Peripheral blood smear: 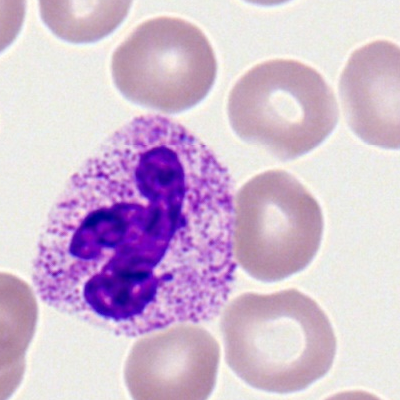
{"cell_type": "neutrophil (segmented)"}